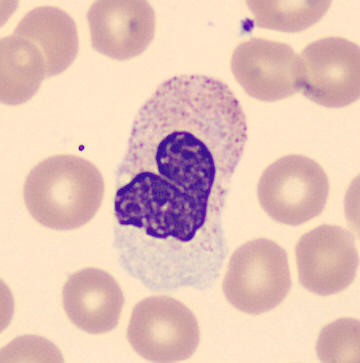Preparation: Peripheral blood film; cropped around one cell.
The morphological class is neutrophil (band).